250×250. May-Grünwald-Giemsa/Pappenheim stain. Bone marrow smear:
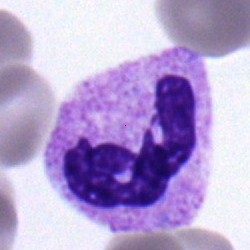
Morphology consistent with a polymorphonuclear neutrophil.